Bone marrow smear — 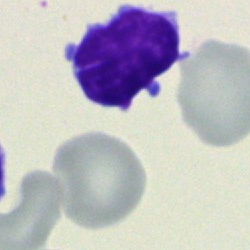The cell type is lymphocyte.